May-Grünwald-Giemsa/Pappenheim stain · 40× oil immersion · bone marrow aspirate smear: 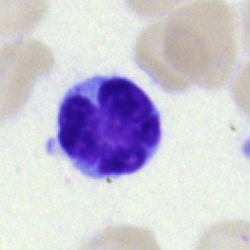 Q: Identify the cell.
A: This is a lymphocyte.